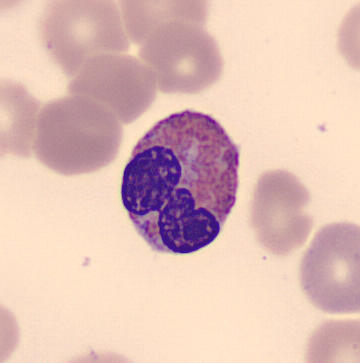

Peripheral blood film. Cell type — eosinophilic granulocyte.